Brightfield microscopy, 40× oil immersion; bone marrow smear; cropped around one cell — 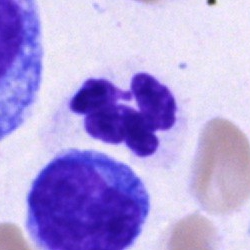
Q: What is the morphological classification of this cell?
A: A segmented neutrophil.